Bone marrow smear — 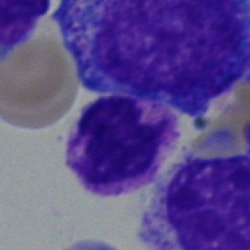

The cell shown is a basophil.